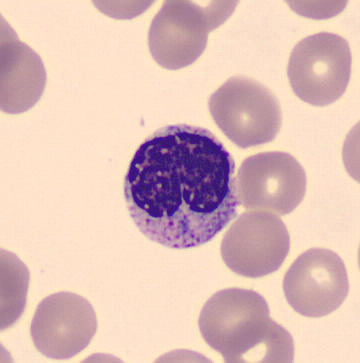
Image: CellaVision DM96 digital cell image · peripheral blood smear. Morphology → metamyelocyte.